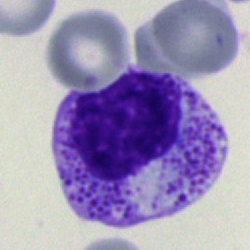 {"cell_type": "myelocyte"}